Bone marrow aspirate smear; cell of interest centered in the field.
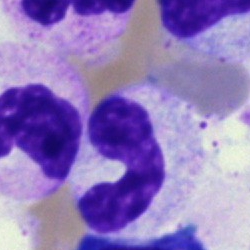
Cell — neutrophil (band).